Bone marrow smear — 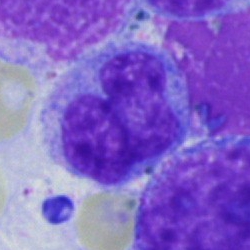
The cell is monocyte.